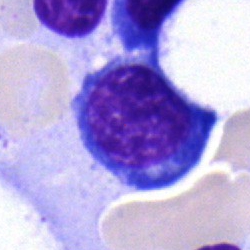

A nucleated red blood cell.